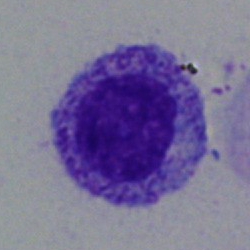

Bone marrow smear showing a myelocyte.